Field centered on one cell. Bone marrow smear.
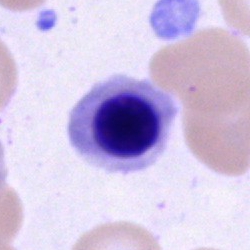
Cell type — nucleated red cell.